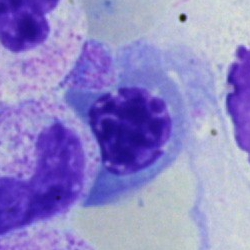

Specimen: bone marrow aspirate smear.
Cell: erythroblast.
Lineage: erythroid.